Bone marrow aspirate smear:
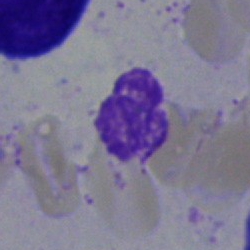 Cell at the center identified as an artifact.